Bone marrow smear. 40× oil immersion — 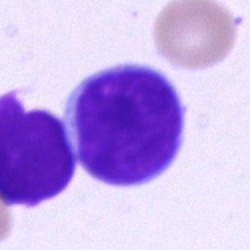

Q: What is the morphological classification of this cell?
A: It is a lymphocyte.